Bone marrow smear.
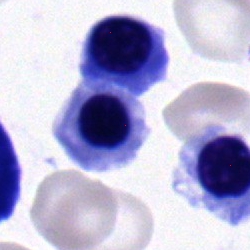

Q: What cell is this?
A: This is a nucleated red cell.